Brightfield, 40× oil-immersion objective · bone marrow aspirate smear — 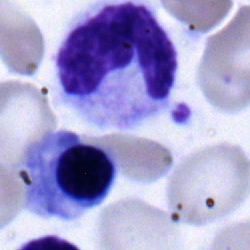The cell is monocyte.